Bone marrow aspirate smear — 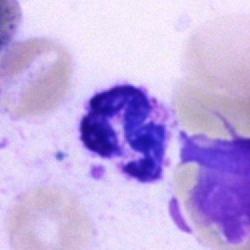

Impression — neutrophil (segmented).